Peripheral blood smear — 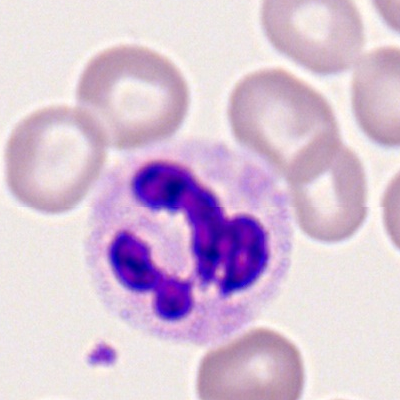

A polymorphonuclear neutrophil.